Bone marrow smear · single-cell crop
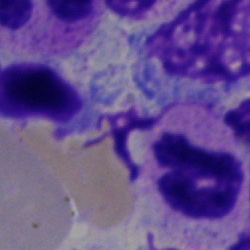Morphological class = polymorphonuclear neutrophil.